Bone marrow aspirate smear — 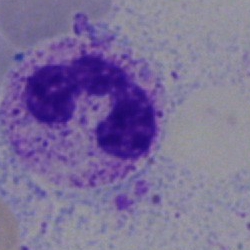

Cell at the center identified as a neutrophil (segmented).